40× oil immersion; bone marrow aspirate smear
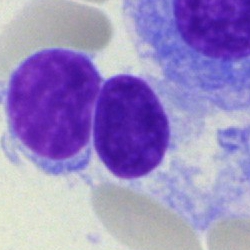
Impression → lymphocyte.